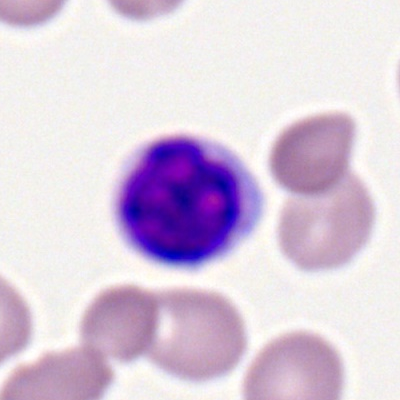Cell = typical lymphocyte.